Brightfield, 40× oil-immersion objective; 250×250 px; bone marrow aspirate smear
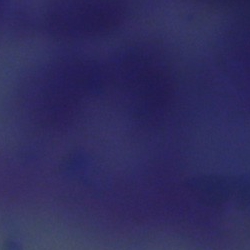
Classification — artifact.